Bone marrow smear — 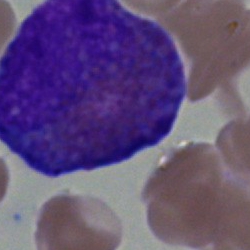
An eosinophil.